Peripheral blood film:
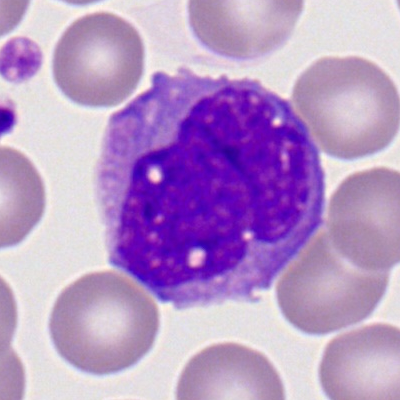 Morphological class — monocyte.